Single-cell crop · bone marrow aspirate smear · brightfield microscopy, 40× oil immersion: 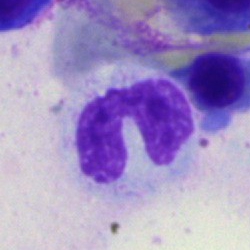

Impression — polymorphonuclear neutrophil.